Brightfield microscopy, 40× oil immersion. May-Grünwald-Giemsa/Pappenheim stain. Bone marrow aspirate smear.
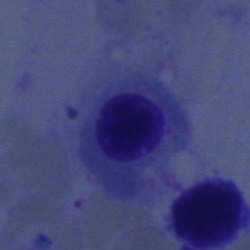Morphology — normoblast.